Bone marrow aspirate smear
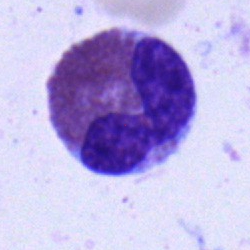
Cell type: eosinophilic granulocyte.